Bone marrow smear: 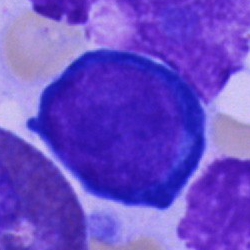
The cell shown is a proerythroblast.